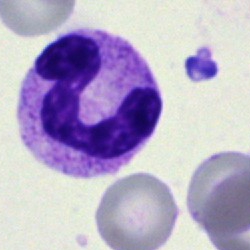

The morphological class is polymorphonuclear neutrophil.